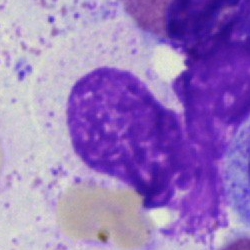

An artefact on a bone marrow smear.